Bone marrow smear — 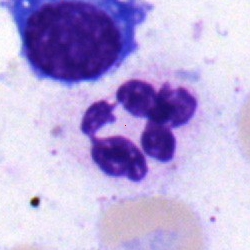Morphological class — segmented neutrophil.